Bone marrow aspirate smear — 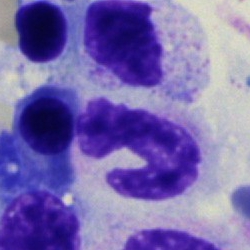Showing a band-form neutrophil.